Bone marrow smear.
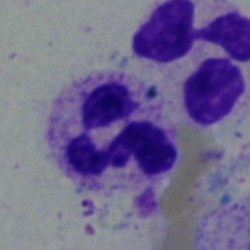Q: Identify the cell.
A: Polymorphonuclear neutrophil.